Bone marrow smear. Pappenheim-stained:
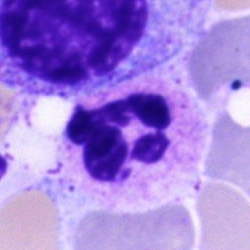 Morphological class — segmented neutrophil.